Bone marrow smear. MGG-stained. Brightfield, 40× oil-immersion objective:
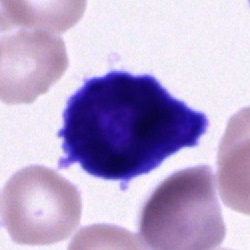

An unidentifiable cell.